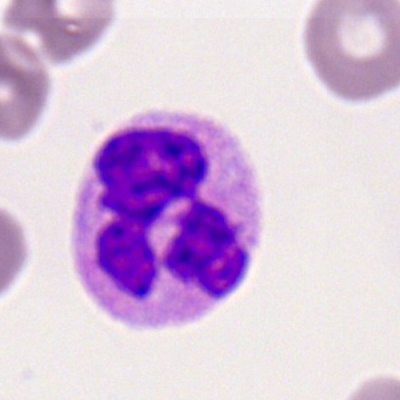
A polymorphonuclear neutrophil.